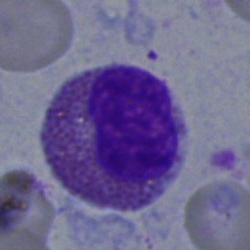
Impression → eosinophil.